May-Grünwald-Giemsa/Pappenheim stain. Bone marrow aspirate smear: 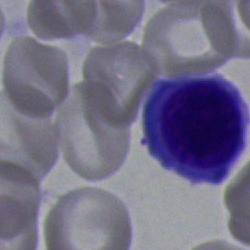
Cell at the center identified as a normoblast.